40× oil immersion. Image size 250×250. Bone marrow smear — 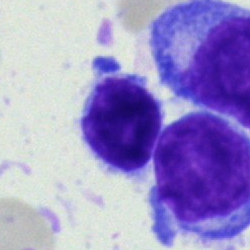Cell at the center identified as a lymphocyte.